Peripheral blood smear — 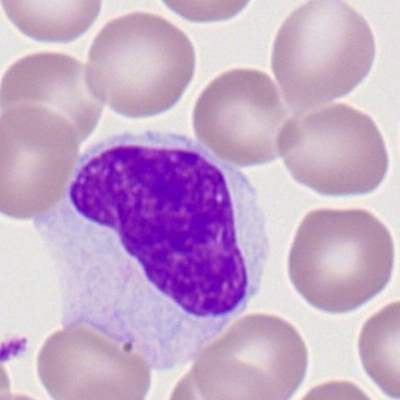

Morphology → typical lymphocyte.